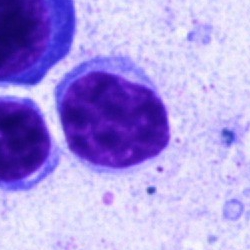
Q: What cell is this?
A: This is a lymphocyte.